May-Grünwald-Giemsa/Pappenheim stain · bone marrow smear
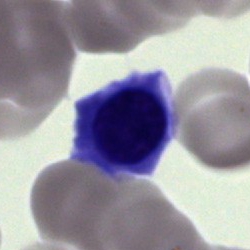

The cell is unidentifiable cell.